Bone marrow smear
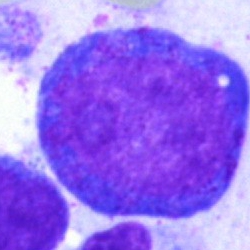
Specimen: bone marrow aspirate smear.
Classification: progranulocyte.
Lineage: myeloid.